Bone marrow aspirate smear; 40× oil immersion.
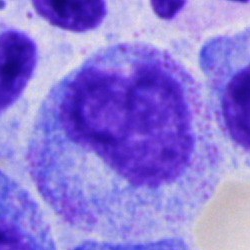 Morphology — progranulocyte.